Bone marrow smear
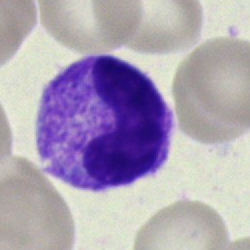Band-form neutrophil.